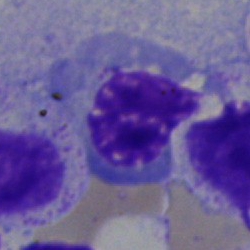

Morphological class: normoblast.